Brightfield, 40× oil-immersion objective · bone marrow smear.
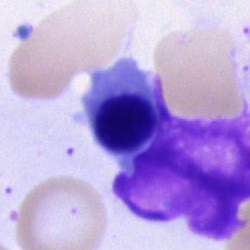 Cell: normoblast.